Bone marrow smear.
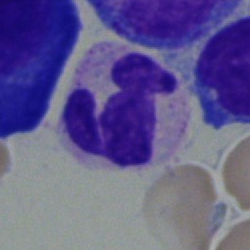

The morphological class is segmented neutrophil.